Bone marrow aspirate smear; 40× oil immersion.
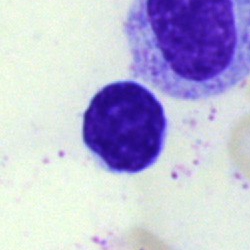 Specimen: bone marrow smear.
Cell: lymphocyte.
Lineage: lymphoid.